Cell of interest centered in the field. Bone marrow smear. 250 by 250 pixels — 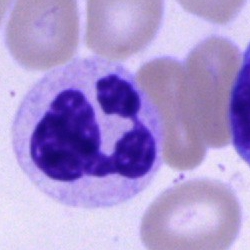 Cell at the center identified as a neutrophil (segmented).